Peripheral blood smear. Cell of interest centered in the field: 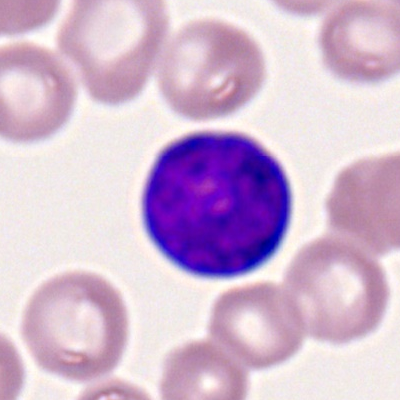 Morphology → myeloid blast.